Bone marrow aspirate smear:
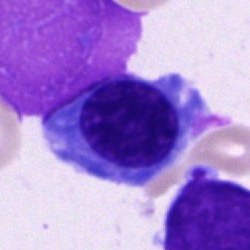Impression — nucleated red blood cell.